Peripheral blood smear · brightfield, 100× oil-immersion objective: 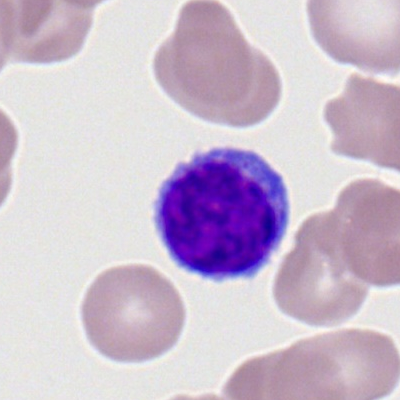

This is a lymphocyte.